Peripheral blood smear — 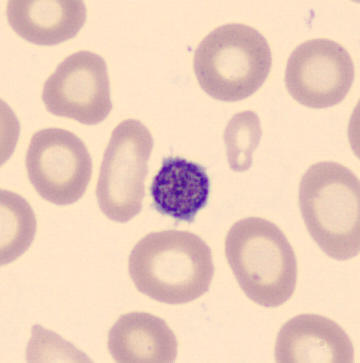
Morphological class = platelet (thrombocyte).